Bone marrow smear · 250×250 px · 40× objective, oil immersion:
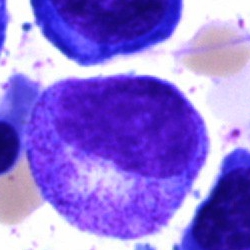 The cell is myelocyte.